Bone marrow smear
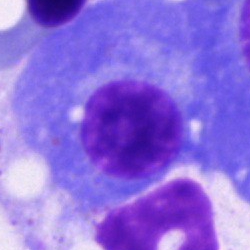

The morphological class is plasma cell.